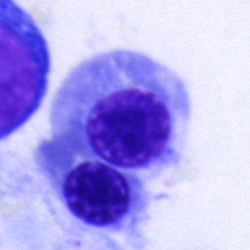
Morphological class — erythroblast.